Single-cell crop. Bone marrow aspirate smear
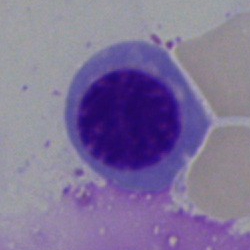 Specimen: bone marrow smear.
Classification: nucleated red blood cell.
Lineage: erythroid.